Bone marrow smear: 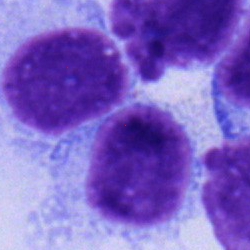 Specimen: bone marrow aspirate smear.
Classification: lymphocyte.